Cell of interest centered in the field · bone marrow smear: 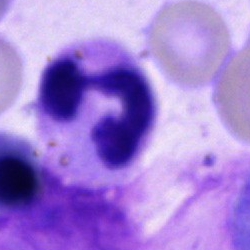 Classification — neutrophil (segmented).